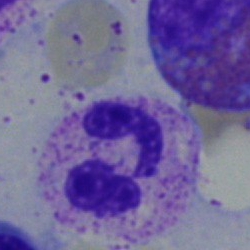 {"cell_type": "neutrophil (segmented)", "lineage": "myeloid"}